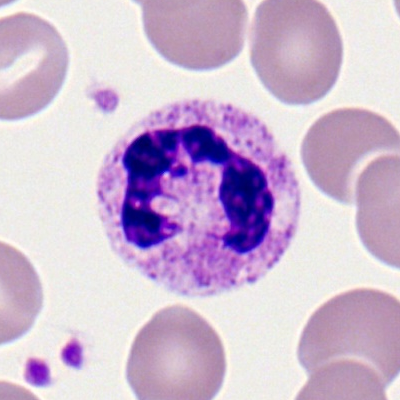This is a polymorphonuclear neutrophil.